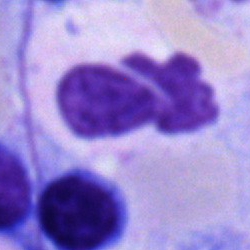

Bone marrow smear showing a band-form neutrophil.